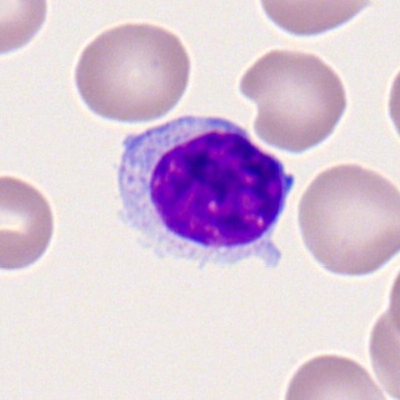

Cell = typical lymphocyte.